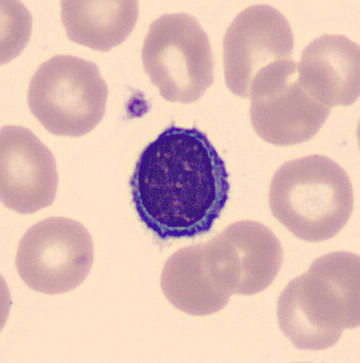

Image: Field centered on one cell · peripheral blood smear. Identified as a lymphocyte.